Bone marrow smear. MGG-stained. Cropped around one cell: 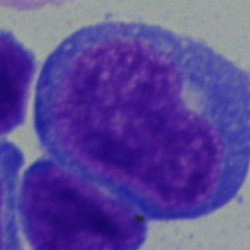

Blast cell.